Bone marrow smear.
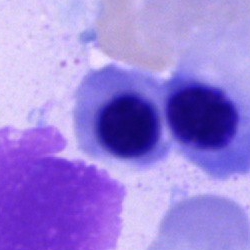 A nucleated red cell.